Bone marrow aspirate smear
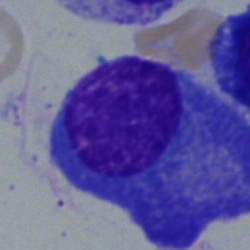Showing a plasmacyte.